Bone marrow smear — 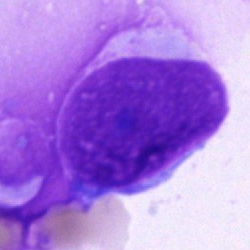 Specimen: bone marrow smear.
Cell: artefact.